Bone marrow smear · 40× oil immersion
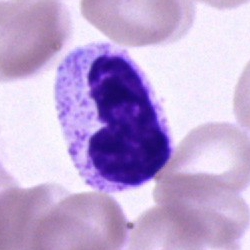

The cell shown is a band-form neutrophil.